Bone marrow aspirate smear:
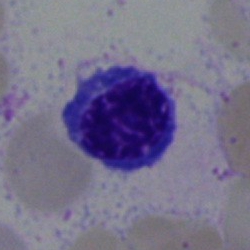 This is a nucleated red blood cell.